Bone marrow aspirate smear · brightfield microscopy, 40× oil immersion — 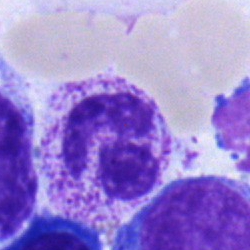
Specimen: bone marrow smear.
Morphological class: neutrophil (segmented).
Lineage: myeloid.